Bone marrow smear: 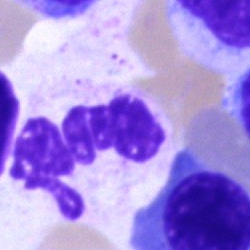

The cell shown is a segmented neutrophil.